May-Grünwald-Giemsa/Pappenheim stain · bone marrow aspirate smear:
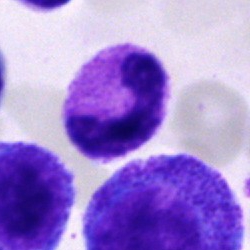 Showing a neutrophil (band).